Bone marrow smear — 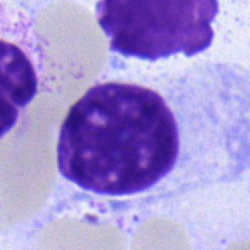 Morphological class — lymphocyte.